Bone marrow aspirate smear; 40× oil immersion:
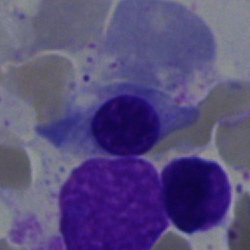

Q: What is the morphological classification of this cell?
A: It is an erythroblast.